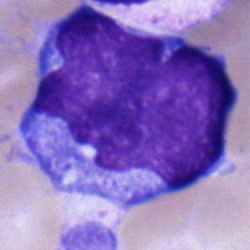 Bone marrow aspirate smear, cell at the center — monocyte.